Bone marrow aspirate smear · Pappenheim-stained
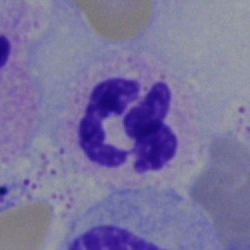
Morphological class: neutrophil (segmented).